Bone marrow smear; field centered on one cell
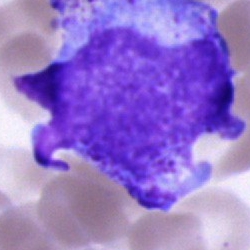
Cell type = promyelocyte.